Bone marrow aspirate smear. 40× objective, oil immersion:
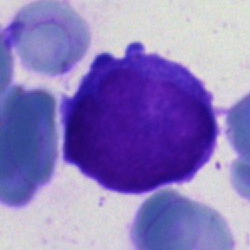This is a blast cell.